Bone marrow smear — 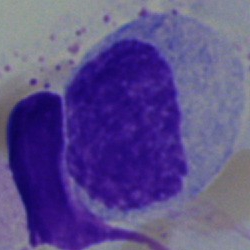

Specimen: bone marrow aspirate smear.
Cell: myelocyte.
Lineage: myeloid.